400×400. Peripheral blood smear.
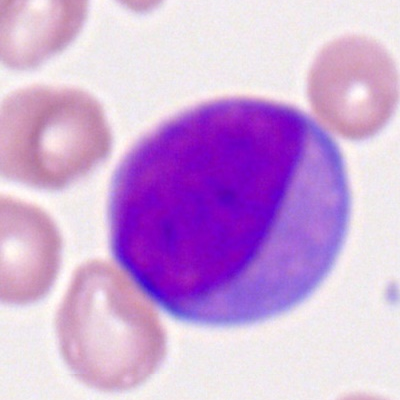

This is a myeloid blast.